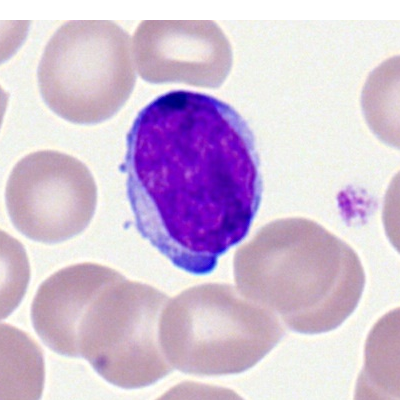 A typical lymphocyte on a peripheral blood smear.